Bone marrow aspirate smear — 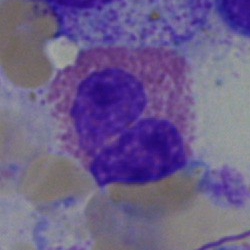 Impression → eosinophilic granulocyte.